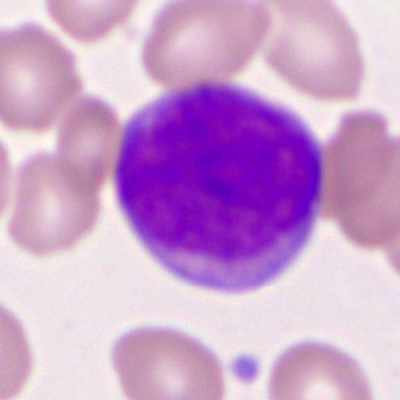
Impression → myeloid blast.